Peripheral blood smear.
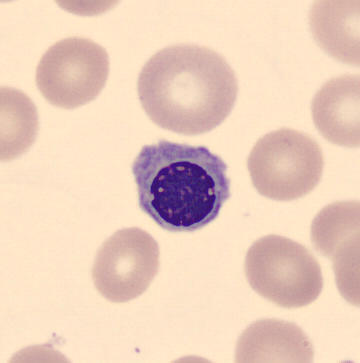
Specimen: peripheral blood smear.
Cell type: nucleated red blood cell.
Lineage: erythroid.